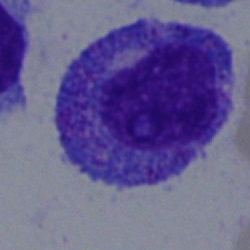 Specimen: bone marrow aspirate smear.
Cell type: promyelocyte.